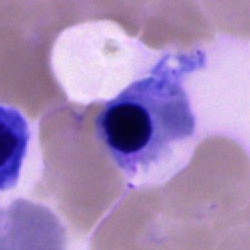

Q: What cell is this?
A: It is an erythroblast.